Bone marrow smear · 250×250 px · brightfield, 40× oil-immersion objective
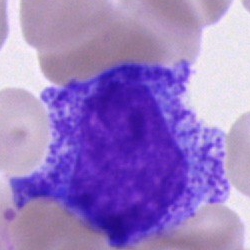

Cell at the center identified as a progranulocyte.